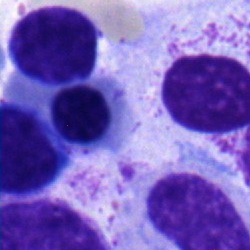 Showing a nucleated red blood cell.